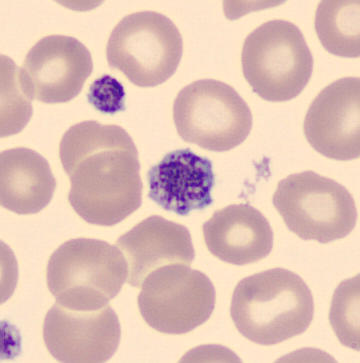
Specimen: peripheral blood smear.
Cell type: platelet.
Acquisition: Image size 360×363; CellaVision DM96.